Bone marrow smear — 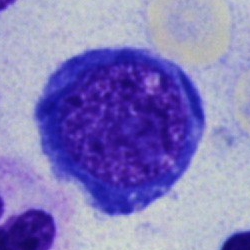
Showing a nucleated red blood cell.